Bone marrow aspirate smear · cell of interest centered in the field:
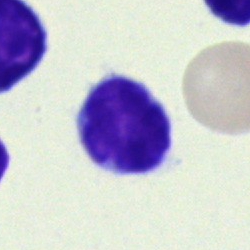
The cell type is lymphocyte.